Bone marrow aspirate smear. Single-cell crop.
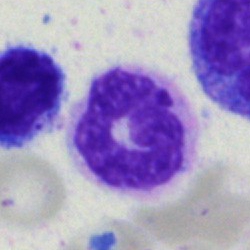

Cell at the center identified as a neutrophil (segmented).